Bone marrow aspirate smear.
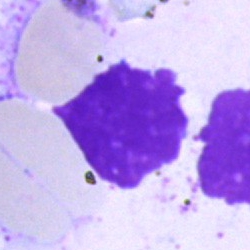 Q: What is shown here?
A: This is an artefact.